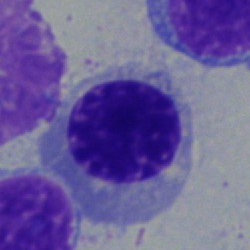 Cell — normoblast.